Peripheral blood film
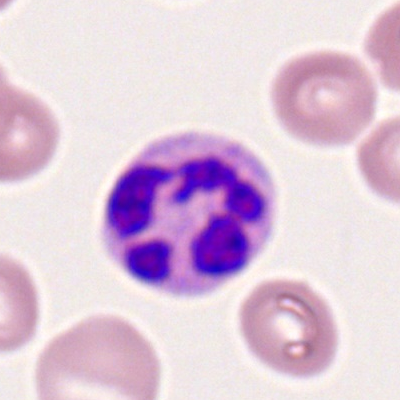The morphological class is segmented neutrophil.